Bone marrow aspirate smear · brightfield, 40× oil-immersion objective — 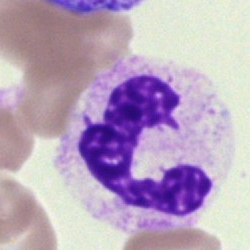
Q: What type of cell is this?
A: It is a neutrophil (segmented).